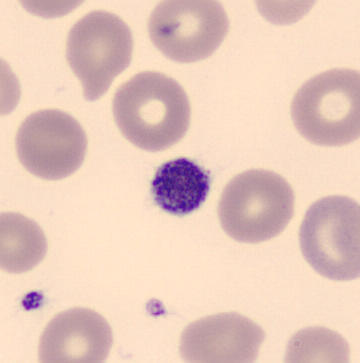 {"cell_type": "platelet"}